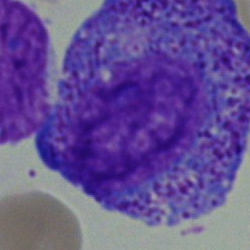 Specimen: bone marrow smear.
Morphological class: promyelocyte.
Lineage: myeloid.